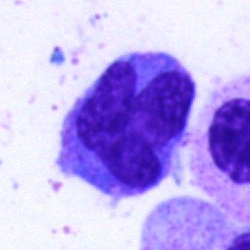

Showing a monocyte.